Bone marrow aspirate smear.
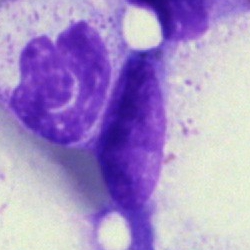 Morphological class — polymorphonuclear neutrophil.